250 by 250 pixels · bone marrow smear · field centered on one cell.
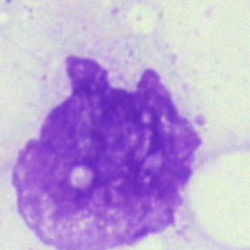
Specimen: bone marrow aspirate smear.
Cell: artefact.